Peripheral blood film: 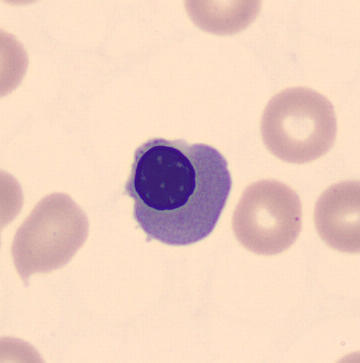
Identified as a normoblast.